Peripheral blood smear — 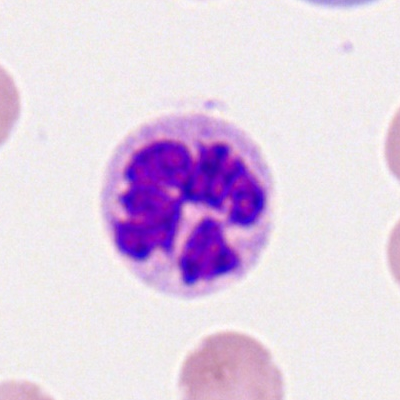 Morphology consistent with a neutrophil (segmented).